Bone marrow aspirate smear — 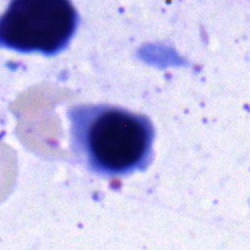Morphology — nucleated red cell.